Bone marrow aspirate smear: 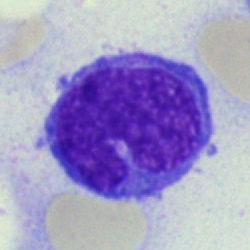This is a monocyte.